Bone marrow smear — 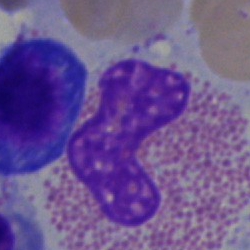Specimen: bone marrow aspirate smear.
Cell type: eosinophilic granulocyte.
Lineage: myeloid.